Bone marrow aspirate smear
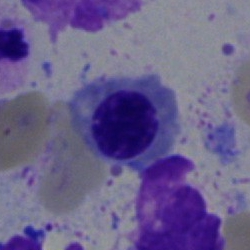
Q: Identify the cell.
A: Nucleated red cell.